Bone marrow aspirate smear — 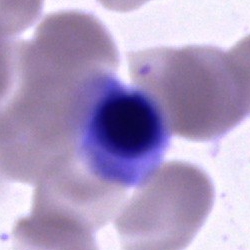 Specimen: bone marrow aspirate smear.
Cell: unidentifiable cell.